Bone marrow aspirate smear:
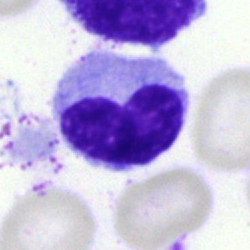Cell at the center identified as a metamyelocyte.